Bone marrow smear · 250×250 · MGG-stained.
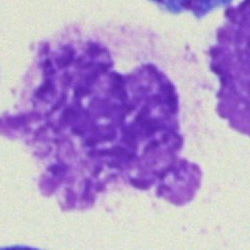
Q: What is shown here?
A: An artefact.